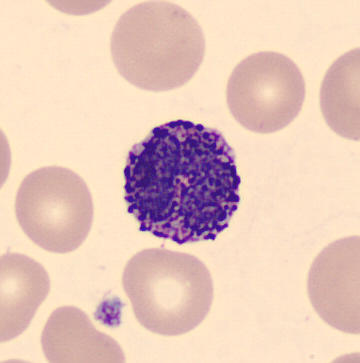
Peripheral blood smear showing a basophil.